Peripheral blood smear.
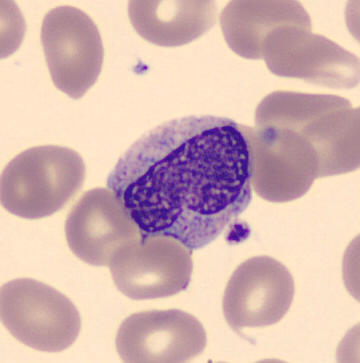 Cell type = metamyelocyte.